250×250 px · 40× objective, oil immersion · bone marrow smear — 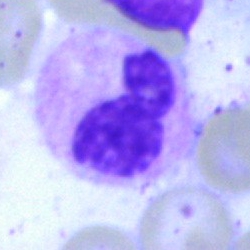

The cell type is neutrophil (segmented).